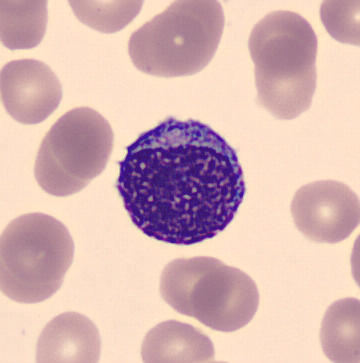Cell at the center identified as a myelocyte.
Image: Peripheral blood film.